Bone marrow aspirate smear: 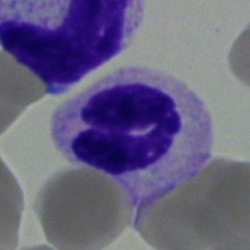Q: What is shown here?
A: A polymorphonuclear neutrophil.